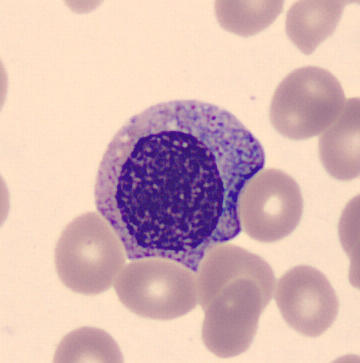

Impression → myelocyte.